Bone marrow smear; brightfield microscopy, 40× oil immersion — 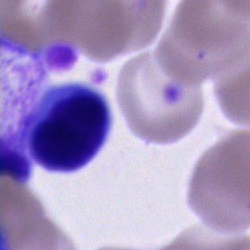The cell type is lymphocyte.